40× objective, oil immersion · bone marrow aspirate smear
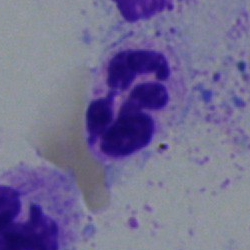

Morphological class = neutrophil (segmented).